Bone marrow aspirate smear.
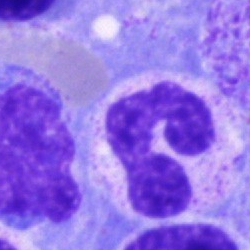
Morphology consistent with a band-form neutrophil.